Bone marrow aspirate smear · brightfield microscopy, 40× oil immersion
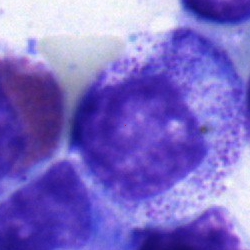
This is a promyelocyte.